Peripheral blood film.
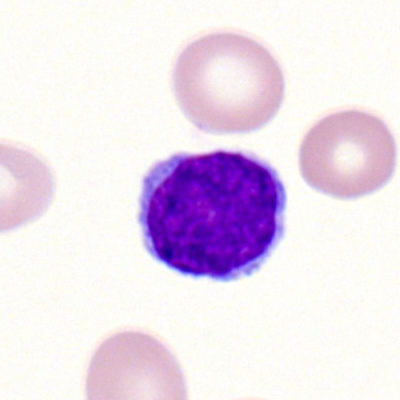 Cell at the center identified as a lymphocyte.